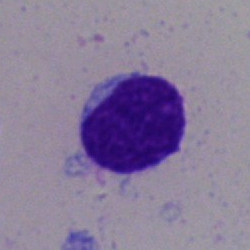
Impression → lymphocyte.